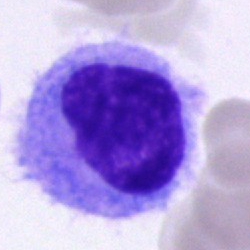Morphological class = hairy cell.